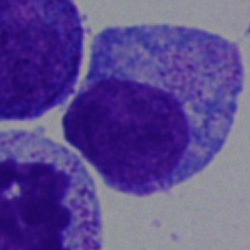The classification is progranulocyte.